Bone marrow aspirate smear: 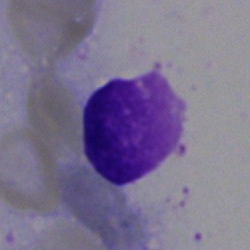
An artefact.